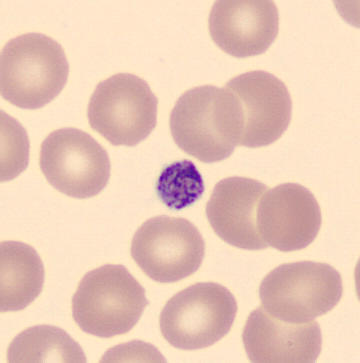
Peripheral blood smear. Morphological class — platelet (thrombocyte).